Peripheral blood film. 100× oil immersion.
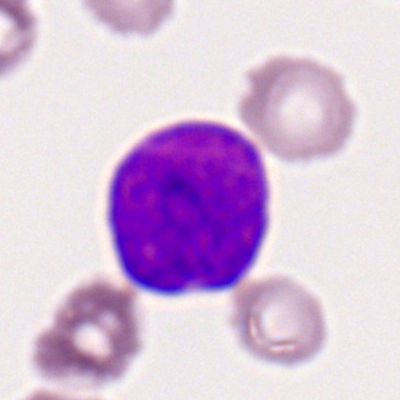

Q: What is shown here?
A: This is a myeloid blast.